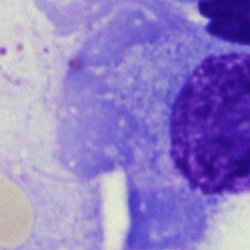 The morphological class is plasmacyte.